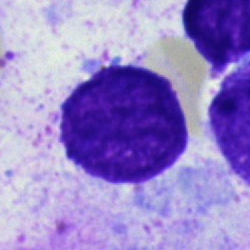

Bone marrow smear showing an artefact.